Image size 250×250. 40× objective, oil immersion. Bone marrow aspirate smear
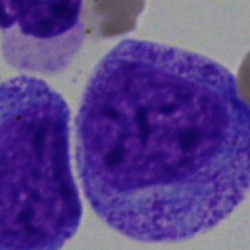Impression — promyelocyte.